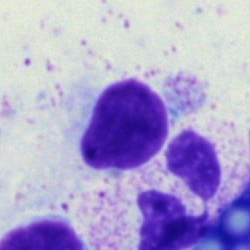
Morphology — artefact.